Bone marrow aspirate smear: 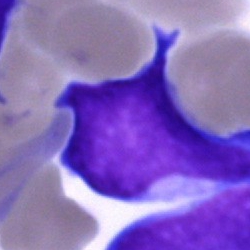 Q: What is shown here?
A: This is a blast.